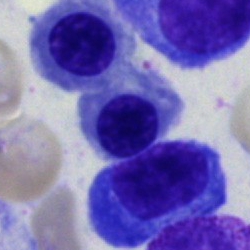Bone marrow aspirate smear, cell at the center — normoblast.